Bone marrow smear: 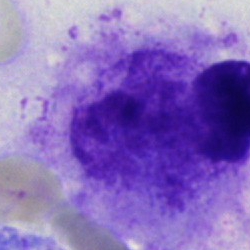

Impression — artifact.